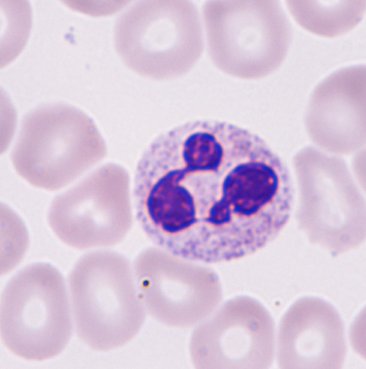

Acquisition: CellaVision DM96 digital cell image; cell of interest centered in the field; peripheral blood smear. Q: What is the morphological classification of this cell?
A: A neutrophilic granulocyte.